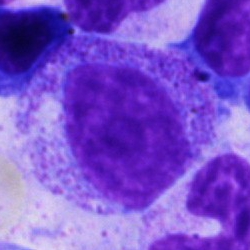Q: Identify the cell.
A: It is a promyelocyte.